Bone marrow aspirate smear; MGG-stained.
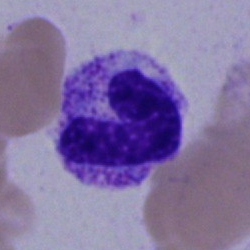
Impression — band-form neutrophil.